Bone marrow smear
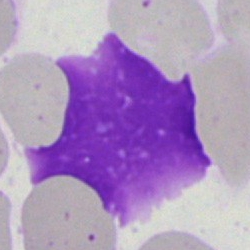

Specimen: bone marrow smear.
Cell: artefact.